40× oil immersion. Bone marrow smear — 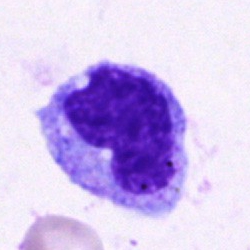

Cell: monocyte.